Bone marrow aspirate smear — 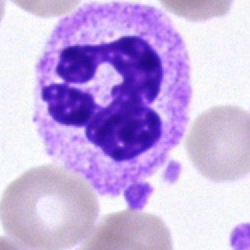

A segmented neutrophil.